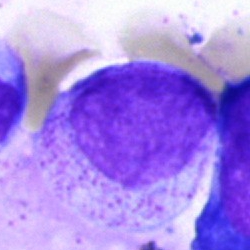 Bone marrow smear showing a myelocyte.